Bone marrow smear. Pappenheim-stained:
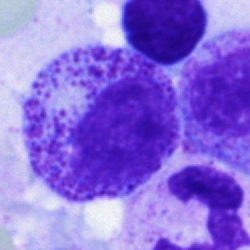Morphology consistent with a myelocyte.